Bone marrow smear · 40× objective, oil immersion · 250×250 px
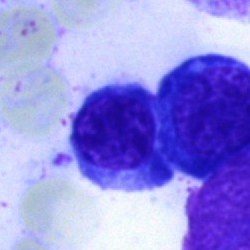
The classification is nucleated red blood cell.